Bone marrow aspirate smear
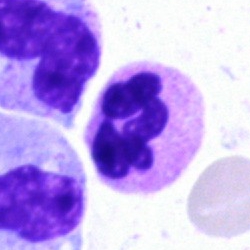

The cell shown is a polymorphonuclear neutrophil.